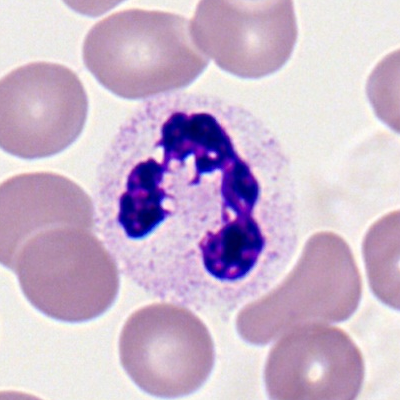

Impression — segmented neutrophil.